Field centered on one cell · image size 250×250 · bone marrow smear
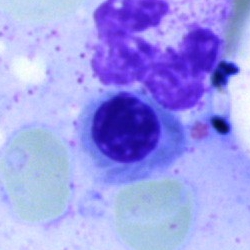 Showing a nucleated red blood cell.